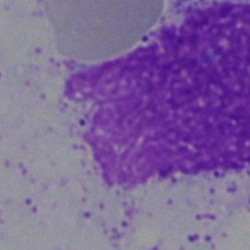
Morphology → artifact.